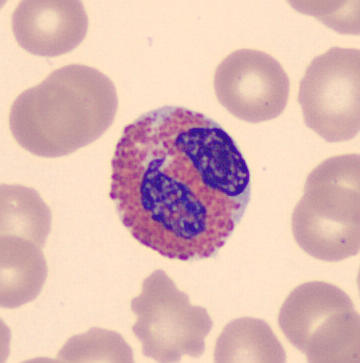 Q: What type of cell is this?
A: This is an eosinophil. Peripheral blood film. Field centered on one cell.